Bone marrow aspirate smear: 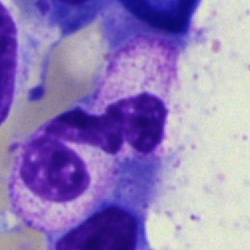 Impression — segmented neutrophil.